Field centered on one cell; bone marrow aspirate smear.
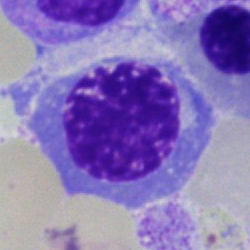
Showing a nucleated red blood cell.